Bone marrow aspirate smear; brightfield, 40× oil-immersion objective.
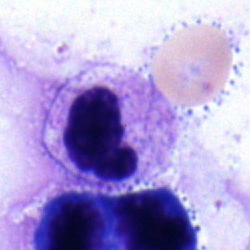Specimen: bone marrow aspirate smear.
Classification: myelocyte.
Lineage: myeloid.